Bone marrow smear. 40× oil immersion — 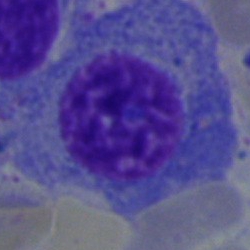
Showing a plasmacyte.